Bone marrow smear:
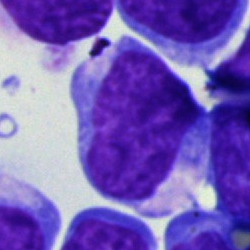

Cell at the center identified as a blast.